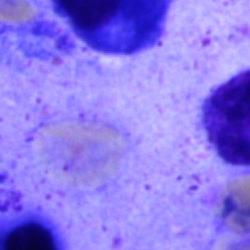Q: What is shown here?
A: Artefact.